Bone marrow aspirate smear. Pappenheim-stained
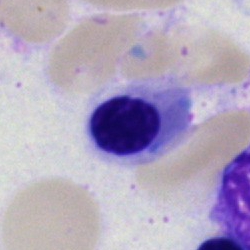

Morphological class — normoblast.